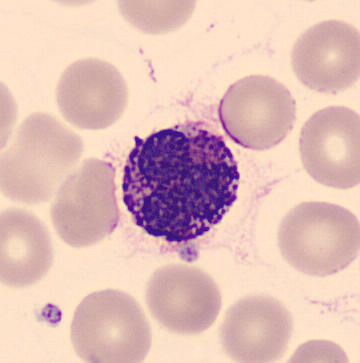
From a peripheral blood smear: a basophilic granulocyte.